Bone marrow smear:
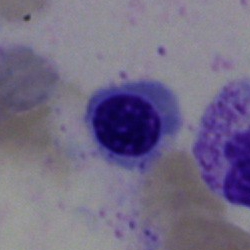
Q: What cell is this?
A: Nucleated red blood cell.